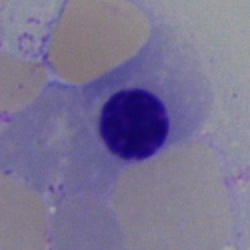
Cell = erythroblast.